Bone marrow aspirate smear:
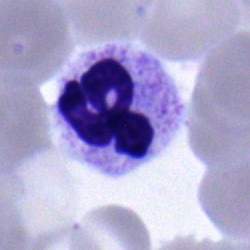 {"cell_type": "segmented neutrophil", "lineage": "myeloid"}